Bone marrow smear. Brightfield, 40× oil-immersion objective:
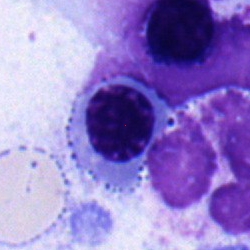 Morphology consistent with a nucleated red blood cell.